250 by 250 pixels · 40× oil immersion · bone marrow smear: 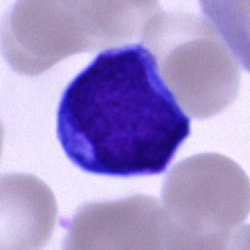
The classification is blast.